Bone marrow aspirate smear. Cell of interest centered in the field
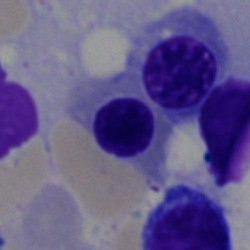
The cell shown is a normoblast.